Peripheral blood film · image size 400×400 — 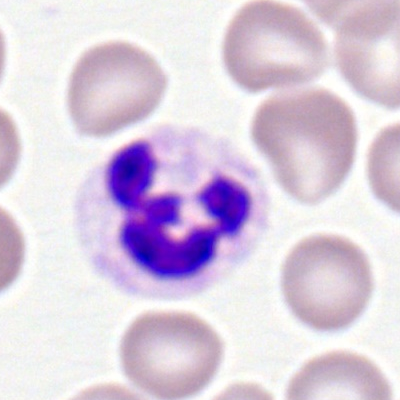

Q: What is shown here?
A: A polymorphonuclear neutrophil.